Bone marrow smear.
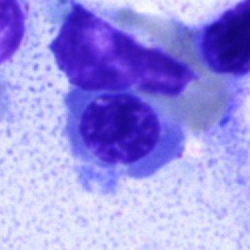 Impression → nucleated red blood cell.